40× objective, oil immersion · cropped around one cell · bone marrow smear:
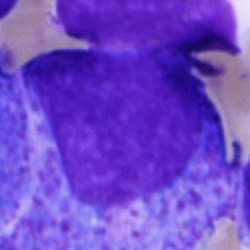 The morphological class is promyelocyte.